Bone marrow aspirate smear: 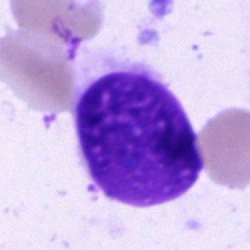 Specimen: bone marrow smear.
Cell type: artifact.